Bone marrow smear: 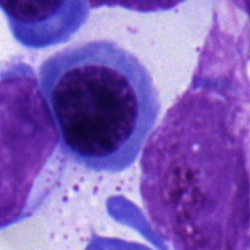

Showing a nucleated red blood cell.